May-Grünwald-Giemsa stain. Brightfield, 40× oil-immersion objective. Bone marrow aspirate smear:
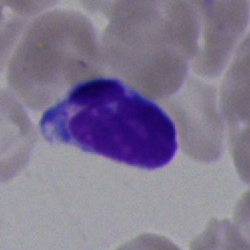 Cell = lymphocyte.